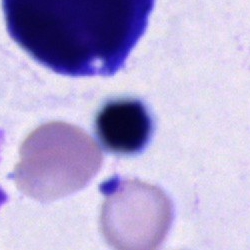

Cell — unidentifiable cell.